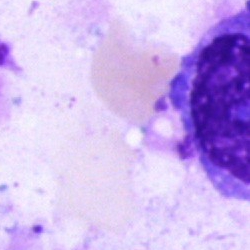

Specimen: bone marrow aspirate smear.
Classification: artifact.